40× objective, oil immersion. Bone marrow smear:
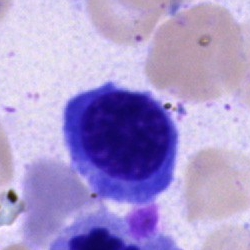Impression — nucleated red cell.